Peripheral blood smear: 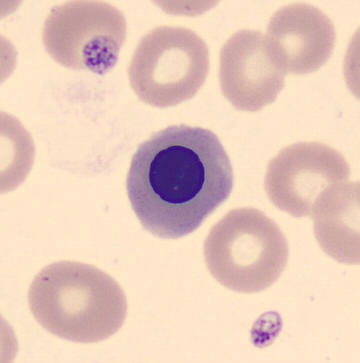The cell type is normoblast.